Bone marrow aspirate smear — 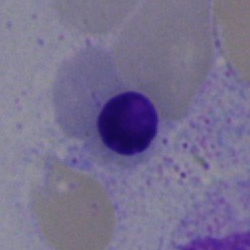
Classification — normoblast.